Cropped around one cell · bone marrow smear.
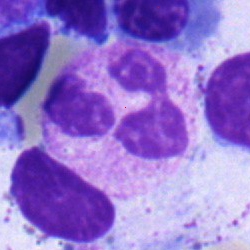

Q: What type of cell is this?
A: Neutrophil (segmented).